Bone marrow smear · May-Grünwald-Giemsa stain.
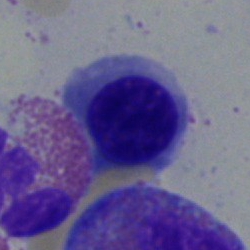

Q: What is the morphological classification of this cell?
A: A normoblast.